Bone marrow aspirate smear: 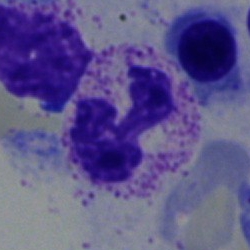 This is a polymorphonuclear neutrophil.